Brightfield microscopy, 40× oil immersion. 250×250. Bone marrow aspirate smear — 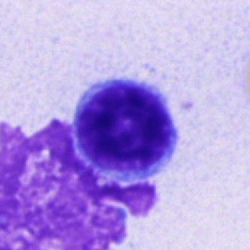

Showing a lymphocyte.